Bone marrow aspirate smear. 250 by 250 pixels:
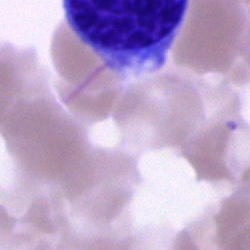

This is an unidentifiable cell.